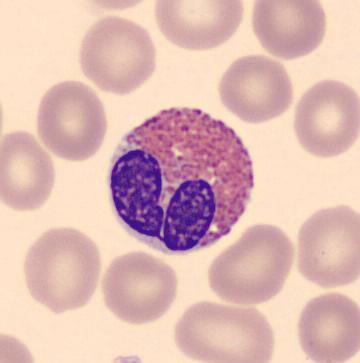
Classification: eosinophil. Acquisition: Peripheral blood film. 360×363.